Brightfield, 40× oil-immersion objective. 250×250. Bone marrow smear
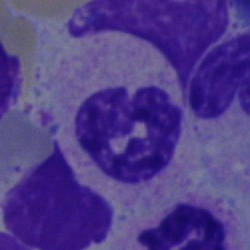

The classification is segmented neutrophil.